Bone marrow aspirate smear:
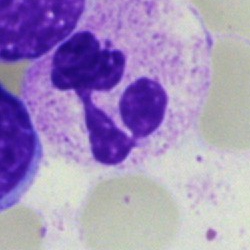 Q: What type of cell is this?
A: It is a segmented neutrophil.